40× objective, oil immersion · 250 by 250 pixels · bone marrow smear — 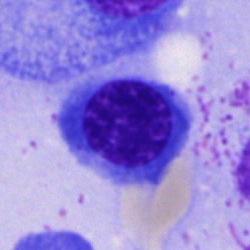

Morphology consistent with a nucleated red cell.